Bone marrow aspirate smear.
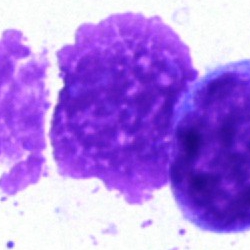
The cell shown is an artefact.